Bone marrow smear · 250×250 px · 40× oil immersion: 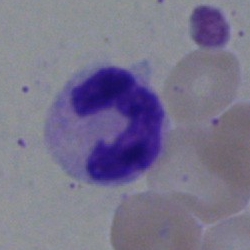

Cell type — segmented neutrophil.